Bone marrow aspirate smear · field centered on one cell: 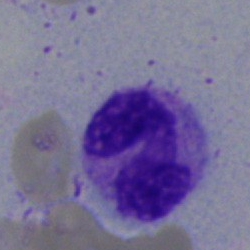Morphology → neutrophil (segmented).